Bone marrow aspirate smear. 40× oil immersion
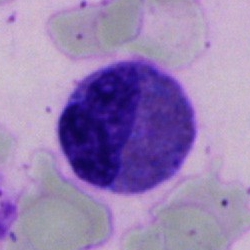

Morphology consistent with an eosinophilic granulocyte.